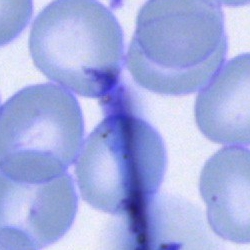 Classification = artifact.